Single-cell crop; May-Grünwald-Giemsa/Pappenheim stain; bone marrow smear: 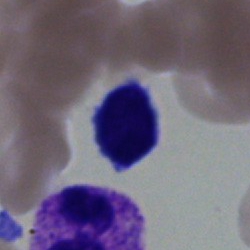Classification: lymphocyte.